Bone marrow aspirate smear · brightfield microscopy, 40× oil immersion · cell of interest centered in the field:
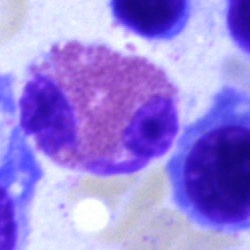

Q: What type of cell is this?
A: It is an eosinophil.